Bone marrow aspirate smear; field centered on one cell.
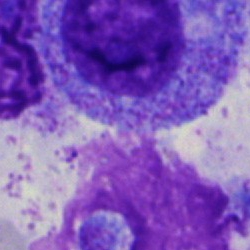Cell type = progranulocyte.